Bone marrow aspirate smear.
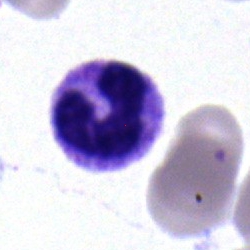Morphology — neutrophil (segmented).